Bone marrow smear
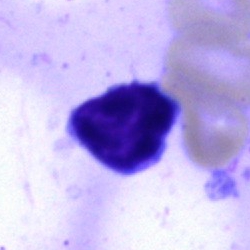 Impression → lymphocyte.